Bone marrow smear: 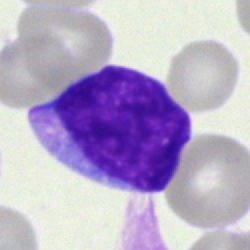
This is a blast.